Peripheral blood film
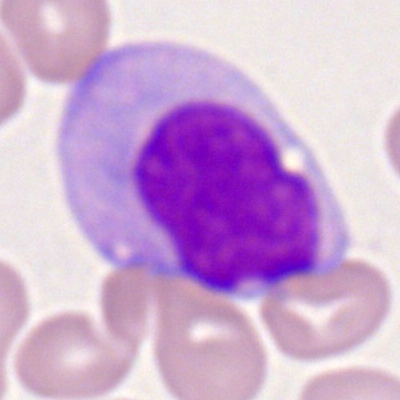Specimen: peripheral blood smear.
Cell type: monoblast.